Peripheral blood film; Romanowsky-stained
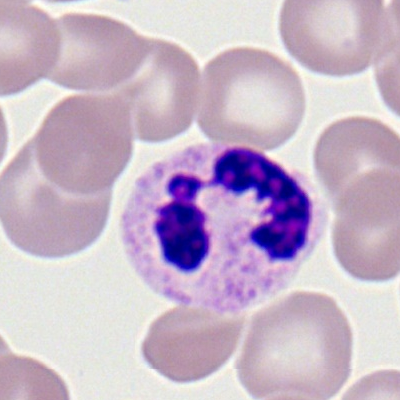 Neutrophil (segmented).